40× objective, oil immersion. Bone marrow aspirate smear.
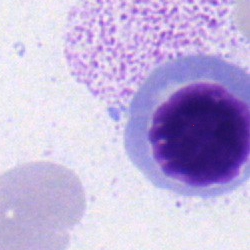 Cell = erythroblast.